Bone marrow smear — 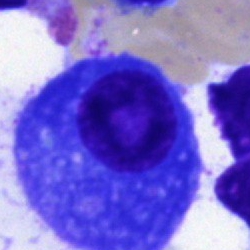Q: What type of cell is this?
A: A plasma cell.